Bone marrow smear:
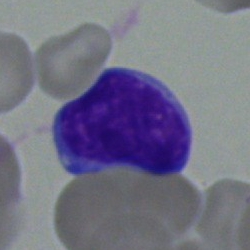
Morphological class — blast.